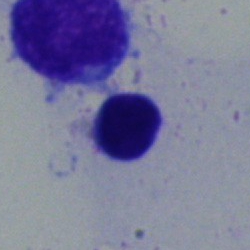
Specimen: bone marrow aspirate smear.
Morphological class: lymphocyte.
Lineage: lymphoid.